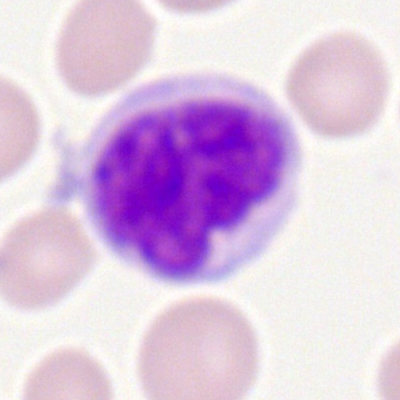

Q: What is the morphological classification of this cell?
A: A monocyte.